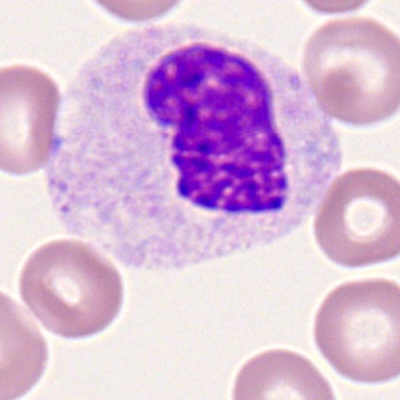
Q: Which cell type is shown here?
A: It is a polymorphonuclear neutrophil.